Bone marrow aspirate smear · 250×250 · brightfield, 40× oil-immersion objective.
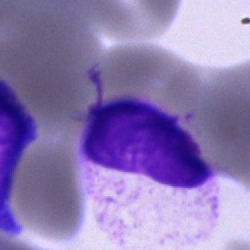

{"cell_type": "unidentifiable cell"}